Bone marrow aspirate smear: 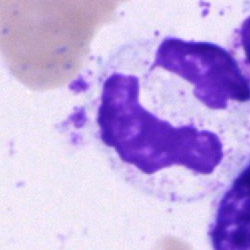 The cell is segmented neutrophil.